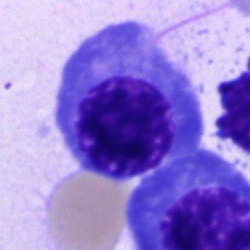 The cell is normoblast.